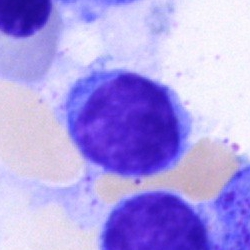
Bone marrow aspirate smear, cell at the center — lymphocyte.